Bone marrow smear · brightfield microscopy, 40× oil immersion · 250 by 250 pixels
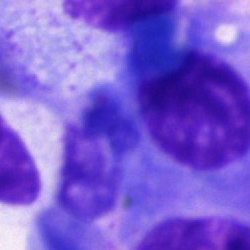Cell type — plasmacyte.